Romanowsky-type stain; image size 400×400; peripheral blood smear:
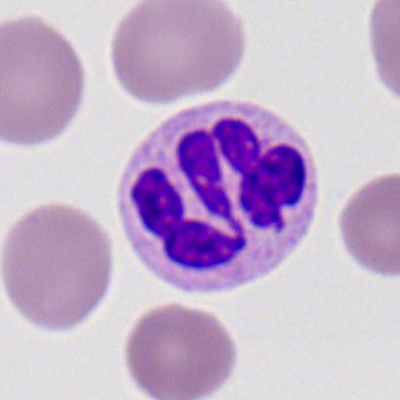
The cell shown is a neutrophil (segmented).